Bone marrow aspirate smear: 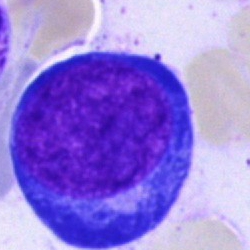

Cell at the center identified as a pronormoblast.